Bone marrow aspirate smear; cell of interest centered in the field:
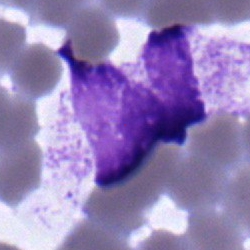

Specimen: bone marrow smear.
Morphological class: segmented neutrophil.
Lineage: myeloid.